Peripheral blood smear:
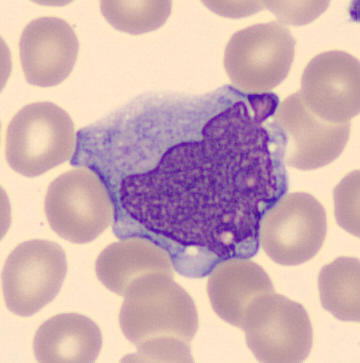Specimen: peripheral blood film.
Morphological class: monocyte.
Lineage: myeloid.